250 by 250 pixels · bone marrow smear.
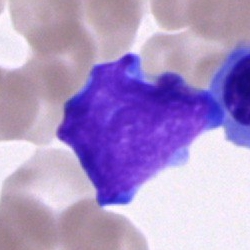

Morphological class — lymphocyte.